Brightfield microscopy, 40× oil immersion. Bone marrow aspirate smear. May-Grünwald-Giemsa stain: 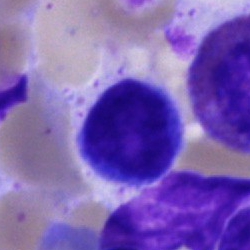

Cell type = lymphocyte.